Bone marrow smear
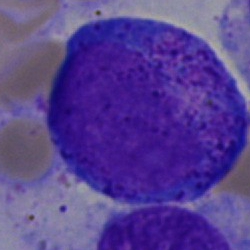
The morphological class is promyelocyte.